Brightfield microscopy, 40× oil immersion. Bone marrow smear
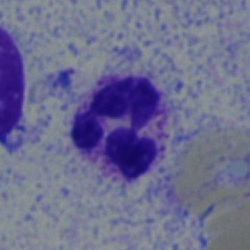
Segmented neutrophil.